Bone marrow smear; brightfield microscopy, 40× oil immersion; 250 by 250 pixels:
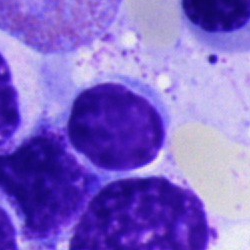 Morphology — lymphocyte.